Bone marrow smear
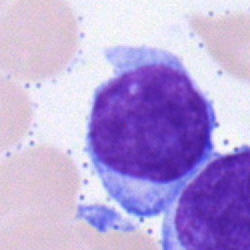
Q: What type of cell is this?
A: It is a lymphocyte.